Peripheral blood film — 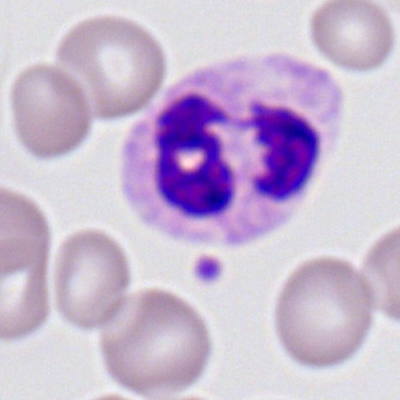

Morphological class — segmented neutrophil.